Bone marrow aspirate smear:
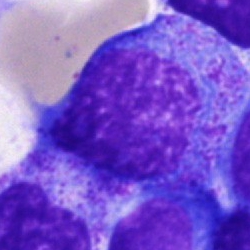 Morphological class = progranulocyte.